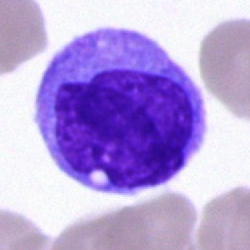
Q: Which cell type is shown here?
A: This is a blast.